MGG-stained · bone marrow smear:
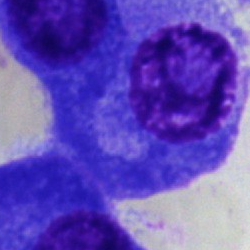

Specimen: bone marrow smear.
Cell type: plasma cell.
Lineage: lymphoid.